Bone marrow smear: 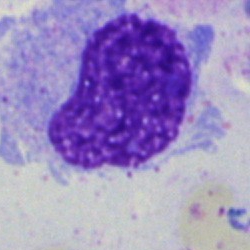 Specimen: bone marrow aspirate smear.
Morphological class: artefact.